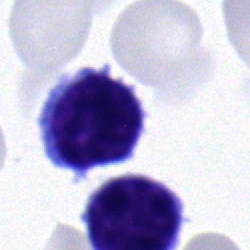

Cell type = lymphocyte.